40× objective, oil immersion · bone marrow aspirate smear · 250 by 250 pixels:
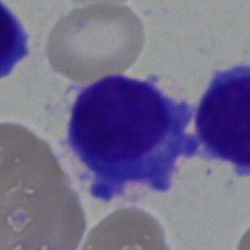 Morphology consistent with a plasma cell.